Bone marrow smear — 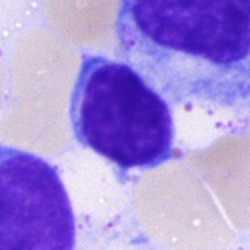 This is a lymphocyte.